Peripheral blood smear — 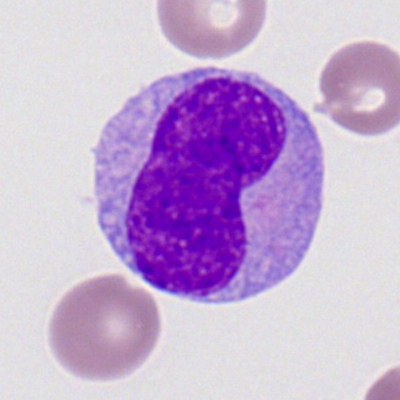 Specimen: peripheral blood film.
Cell: myeloid blast.
Lineage: myeloid.